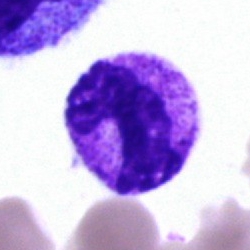

Morphology — segmented neutrophil.